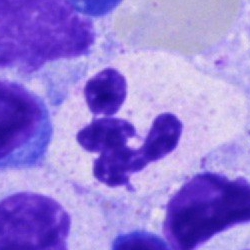Q: What is the morphological classification of this cell?
A: It is a neutrophil (segmented).